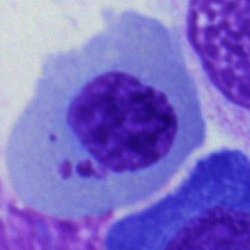A normoblast on a bone marrow smear.